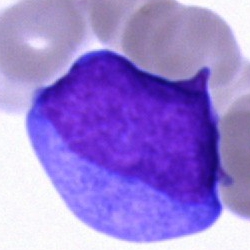 The cell type is blast cell.